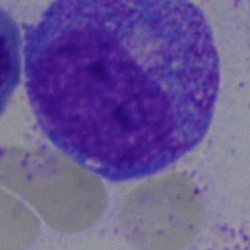 Morphology → promyelocyte.